Bone marrow smear:
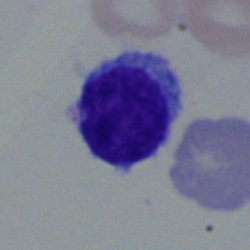

Specimen: bone marrow aspirate smear.
Morphological class: lymphocyte.
Lineage: lymphoid.